Bone marrow smear · 40× objective, oil immersion · field centered on one cell
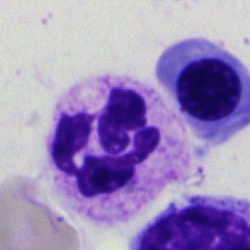Morphological class — segmented neutrophil.